250×250 px · bone marrow aspirate smear:
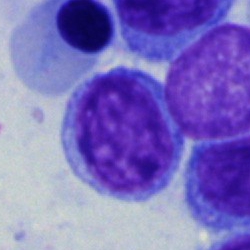Impression — lymphocyte.